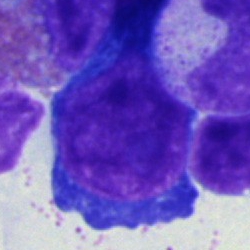A normoblast.